Brightfield microscopy, 40× oil immersion · 250×250 px · bone marrow smear — 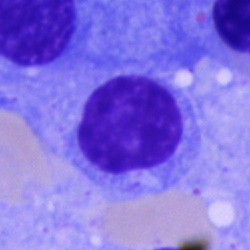 This is a plasma cell.